Image size 250×250 · bone marrow smear · 40× oil immersion: 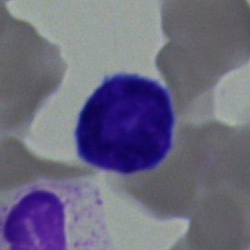Q: What is shown here?
A: It is a lymphocyte.